Pappenheim-stained · bone marrow smear
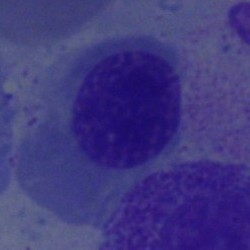 Cell at the center identified as an erythroblast.